Peripheral blood film: 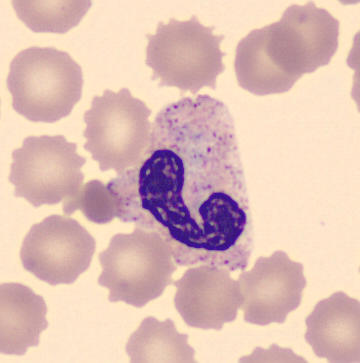The cell shown is a band neutrophil.